250×250 px; bone marrow aspirate smear; Pappenheim-stained
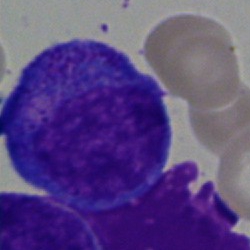
Morphological class — progranulocyte.